Bone marrow aspirate smear — 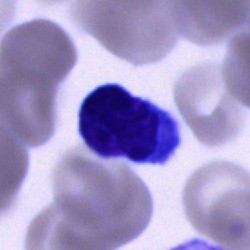
Morphology consistent with a lymphocyte.